Bone marrow aspirate smear · 40× objective, oil immersion.
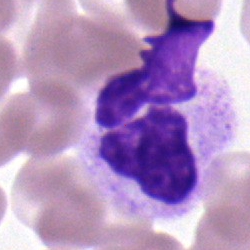

Q: What type of cell is this?
A: Segmented neutrophil.